Bone marrow smear: 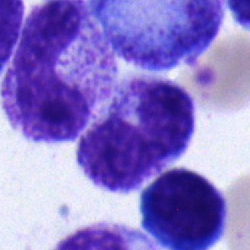Q: What is shown here?
A: A neutrophil (band).